Bone marrow aspirate smear:
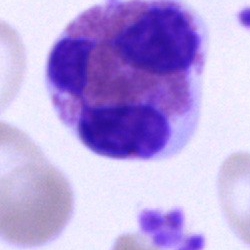 Classification = eosinophil.